Cell of interest centered in the field. Bone marrow smear
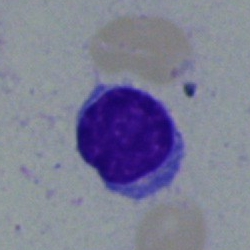

Q: Which cell type is shown here?
A: A lymphocyte.